Bone marrow aspirate smear: 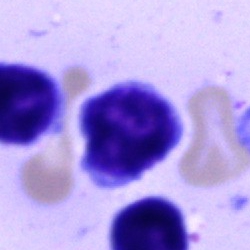
Specimen: bone marrow aspirate smear.
Cell: lymphocyte.